Bone marrow smear — 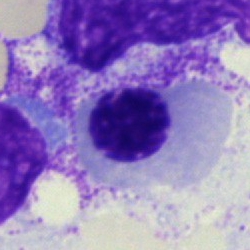This is an erythroblast.